Bone marrow smear · brightfield microscopy, 40× oil immersion · 250×250 px: 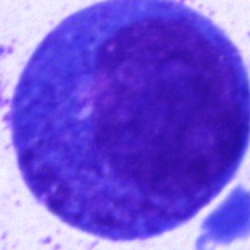

Cell type — promyelocyte.